Bone marrow smear; single-cell crop:
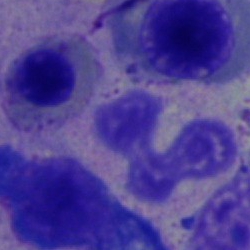 Polymorphonuclear neutrophil.